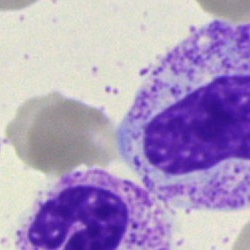
Classification = band-form neutrophil.